Bone marrow smear: 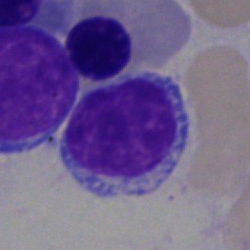Specimen: bone marrow smear.
Cell type: lymphocyte.